Bone marrow aspirate smear. 250×250.
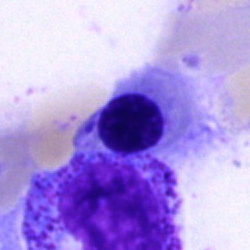

Morphology — erythroblast.